Bone marrow smear.
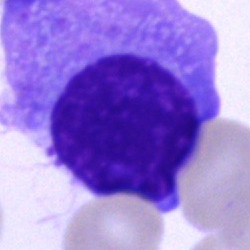 Cell type: plasma cell.